Bone marrow aspirate smear; 250×250 px:
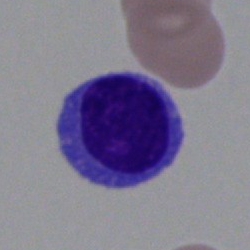Cell type: lymphocyte.